Bone marrow aspirate smear:
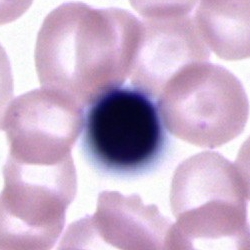 Unidentifiable cell.